Bone marrow smear: 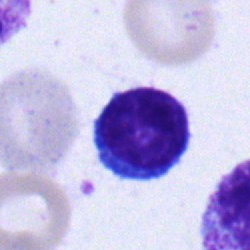
Morphology — lymphocyte.